Field centered on one cell · bone marrow smear.
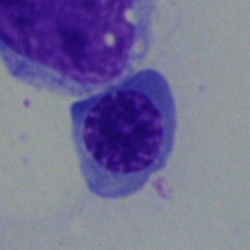 Nucleated red cell.